Single-cell crop · bone marrow aspirate smear.
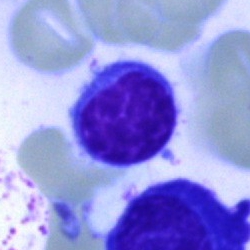 Q: Identify the cell.
A: It is a lymphocyte.